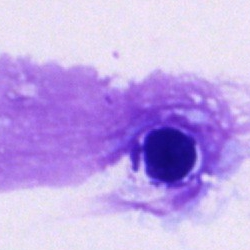 Morphological class: artifact.